Bone marrow smear:
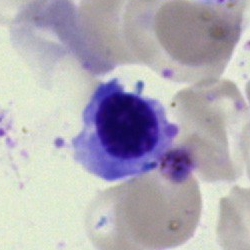Morphology → nucleated red blood cell.